Bone marrow aspirate smear.
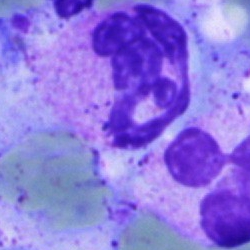
Morphology → segmented neutrophil.